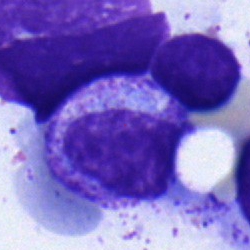 Impression → myelocyte.